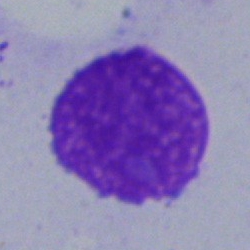 Morphology — artifact.